Bone marrow aspirate smear
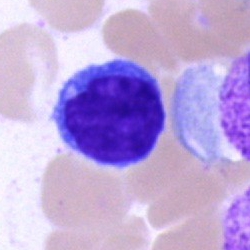
Morphological class: lymphocyte.